Bone marrow aspirate smear:
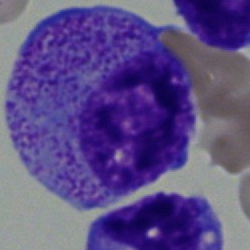
Q: Which cell type is shown here?
A: Progranulocyte.